40× objective, oil immersion. Bone marrow aspirate smear:
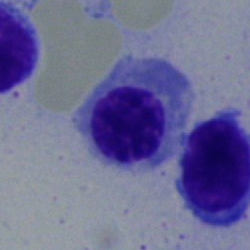

An erythroblast.